Field centered on one cell · 40× objective, oil immersion · bone marrow aspirate smear — 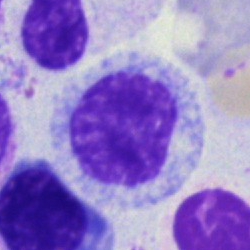
Myelocyte.